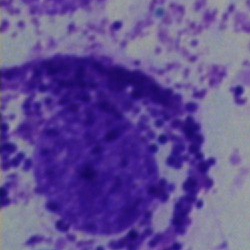
Cell type = cell not matching the other categories.